Bone marrow aspirate smear. Pappenheim-stained — 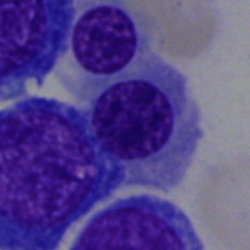

Morphological class — nucleated red blood cell.